Single-cell crop; bone marrow aspirate smear.
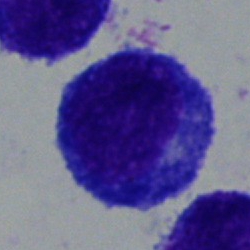
The cell type is progranulocyte.